Bone marrow smear:
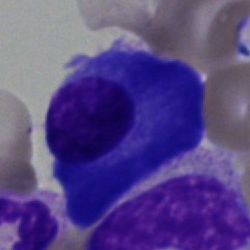

The classification is plasma cell.